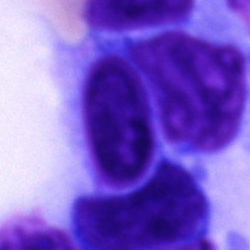

Morphology — unidentifiable cell.